Bone marrow aspirate smear:
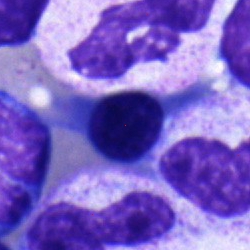 Cell: nucleated red blood cell.